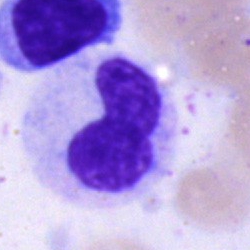
Bone marrow smear showing a band-form neutrophil.